May-Grünwald-Giemsa/Pappenheim stain. Bone marrow aspirate smear. 40× objective, oil immersion
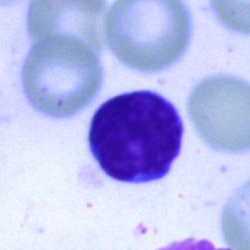 {"cell_type": "lymphocyte", "lineage": "lymphoid"}